Bone marrow smear. 40× oil immersion.
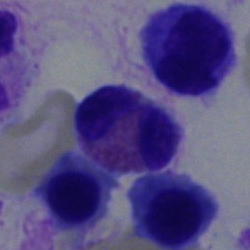
Q: What cell is this?
A: It is an eosinophilic granulocyte.